Peripheral blood smear — 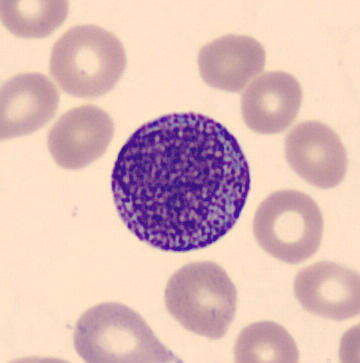

Cell at the center identified as a progranulocyte.